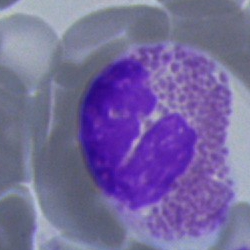Bone marrow smear showing an eosinophilic granulocyte.